Peripheral blood film:
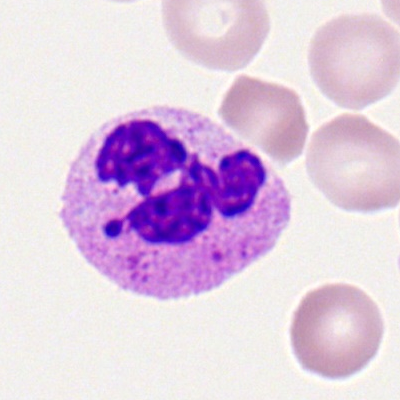Q: What is shown here?
A: This is a segmented neutrophil.